Bone marrow smear · 250×250: 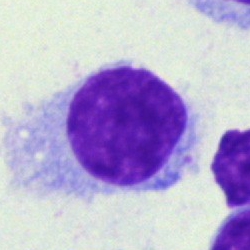

Morphology — hairy cell.